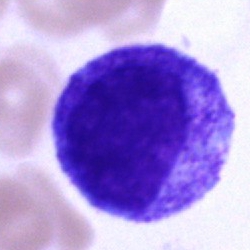 Bone marrow smear showing a promyelocyte.